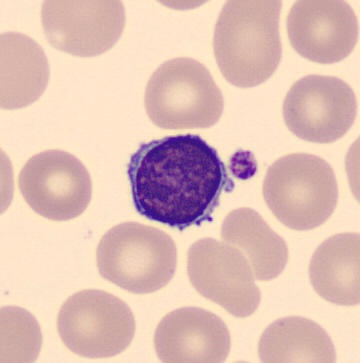

Cell — lymphocyte.

Automated cell imaging (CellaVision DM96). Peripheral blood film. Single-cell crop.